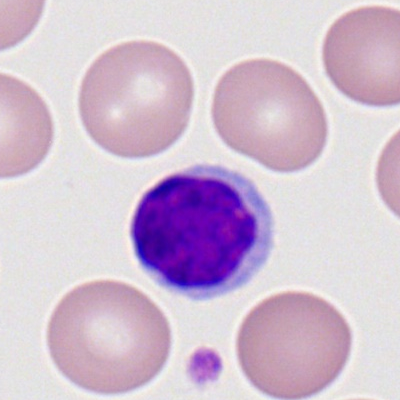 Lymphocyte.